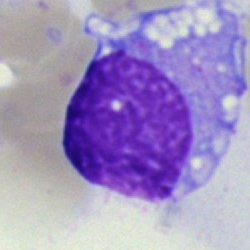Morphology → monocyte.